Bone marrow aspirate smear — 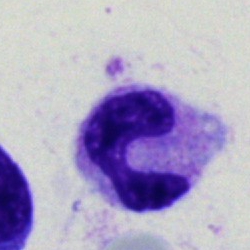

This is a polymorphonuclear neutrophil.